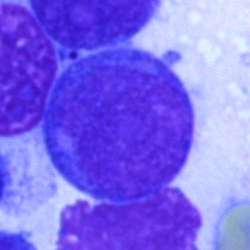Q: What type of cell is this?
A: A blast.